Bone marrow aspirate smear; 250×250
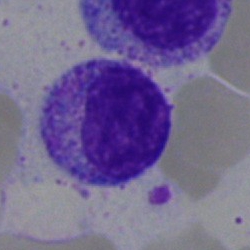The cell shown is a myelocyte.